Bone marrow aspirate smear · May-Grünwald-Giemsa/Pappenheim stain
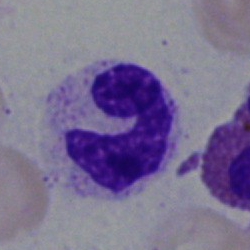 Specimen: bone marrow smear.
Cell: neutrophil (band).
Lineage: myeloid.